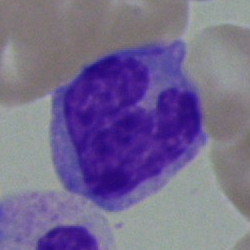

Morphology → monocyte.